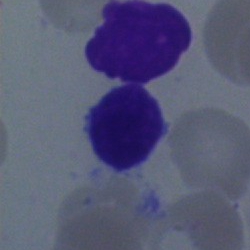Specimen: bone marrow smear.
Cell type: lymphocyte.
Lineage: lymphoid.